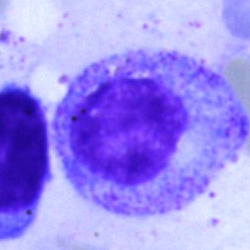
Morphology — myelocyte.